Bone marrow smear — 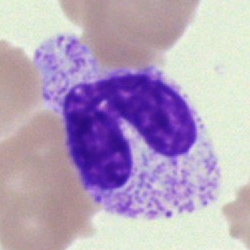Cell type = segmented neutrophil.